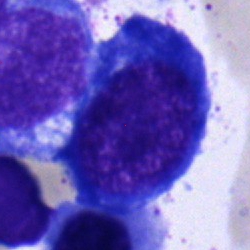 Normoblast.